Bone marrow aspirate smear. Cropped around one cell.
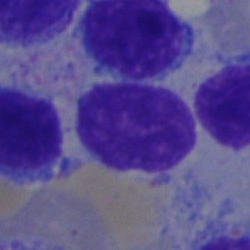 Showing a lymphocyte.